Bone marrow aspirate smear: 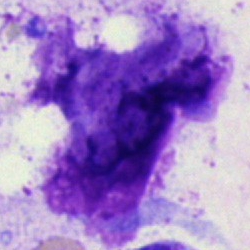

Morphological class — artifact.